250×250; bone marrow aspirate smear:
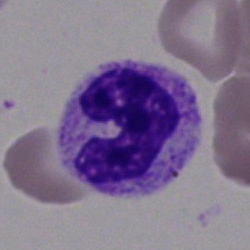A stab cell.